Bone marrow aspirate smear:
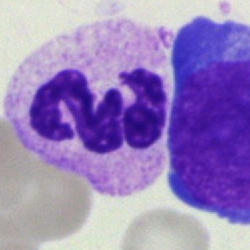

Morphological class = polymorphonuclear neutrophil.